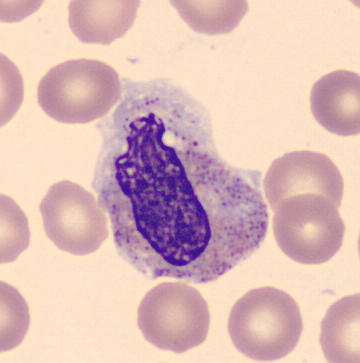

Peripheral blood film. Q: What is the morphological classification of this cell?
A: It is a metamyelocyte.